Bone marrow aspirate smear: 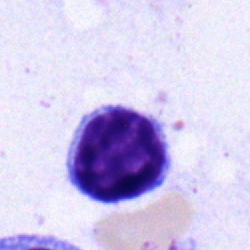 Specimen: bone marrow smear.
Cell: lymphocyte.
Lineage: lymphoid.